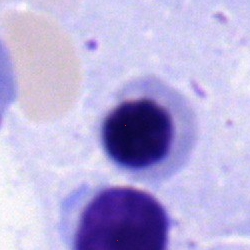 Morphological class — erythroblast.